Cell of interest centered in the field. 40× oil immersion. Bone marrow smear.
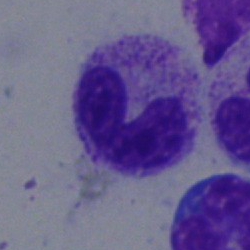 The cell shown is a neutrophil (segmented).